Peripheral blood smear; 100× oil immersion
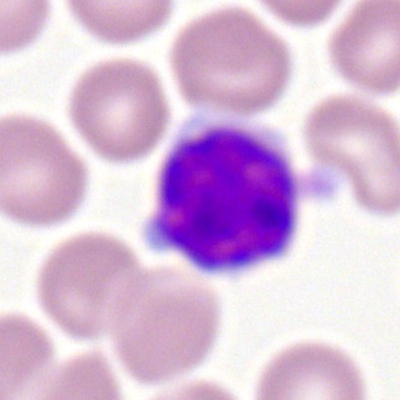

Lymphocyte.